May-Grünwald-Giemsa stain; bone marrow smear:
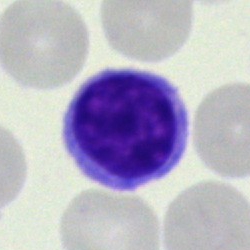
{"cell_type": "lymphocyte"}